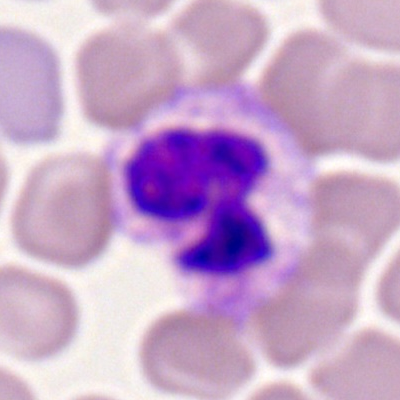 Cell — segmented neutrophil.